Field centered on one cell; bone marrow aspirate smear:
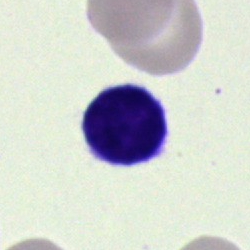 Q: Identify the cell.
A: This is a lymphocyte.